Bone marrow aspirate smear: 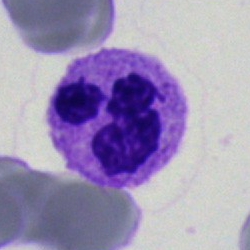

Segmented neutrophil.